Bone marrow aspirate smear
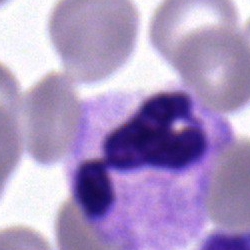

The cell shown is a segmented neutrophil.